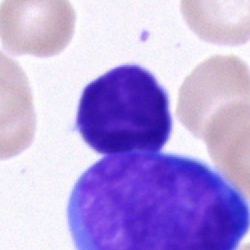
The cell shown is a lymphocyte.